Field centered on one cell; bone marrow smear.
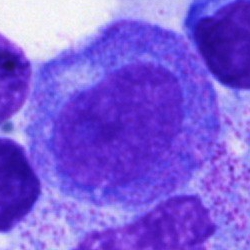

The cell type is promyelocyte.